Peripheral blood film.
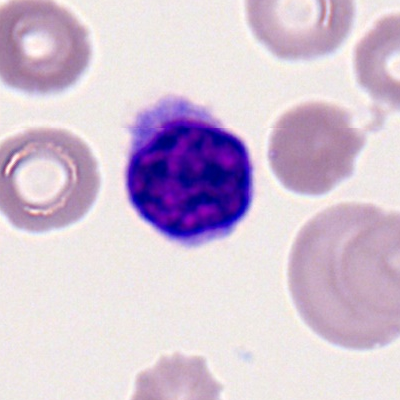

Impression — typical lymphocyte.